Bone marrow smear:
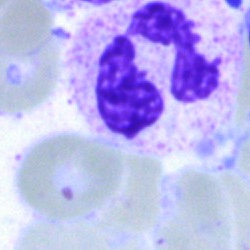
Q: Which cell type is shown here?
A: A segmented neutrophil.